Bone marrow smear; cropped around one cell; Pappenheim-stained.
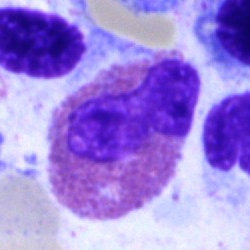

The morphological class is eosinophilic granulocyte.